Bone marrow smear: 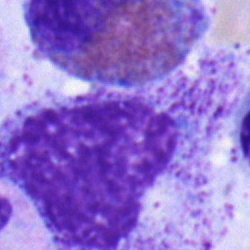

This is a myelocyte.